Bone marrow aspirate smear
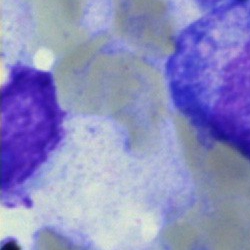
Cell at the center identified as an artifact.